Pappenheim-stained · bone marrow aspirate smear · 250 by 250 pixels — 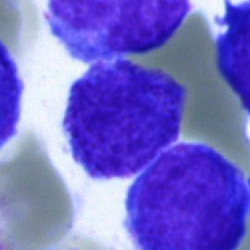

The cell type is blast.